Bone marrow smear.
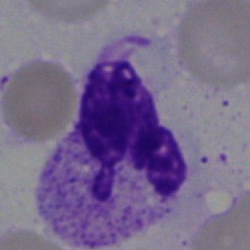
A segmented neutrophil.